Bone marrow aspirate smear — 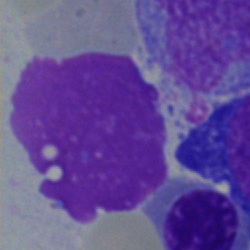 Impression → artefact.